Bone marrow smear · image size 250×250: 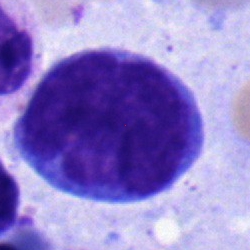

Q: What is shown here?
A: This is a monocyte.